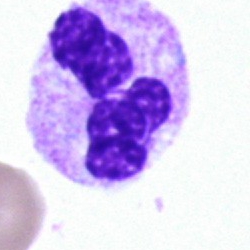 Showing a segmented neutrophil.